Field centered on one cell · bone marrow aspirate smear
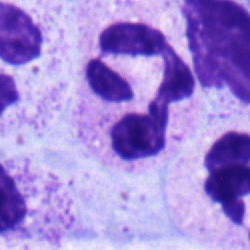
Specimen: bone marrow smear.
Cell: polymorphonuclear neutrophil.
Lineage: myeloid.